400×400. Peripheral blood film — 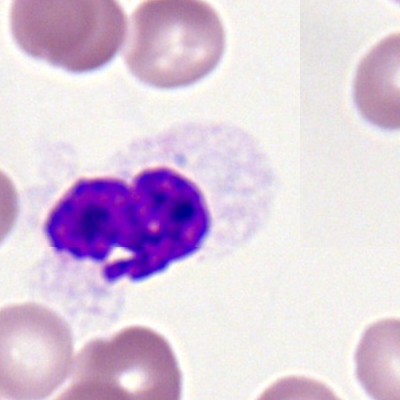

Cell type = polymorphonuclear neutrophil.